Bone marrow aspirate smear · 40× objective, oil immersion:
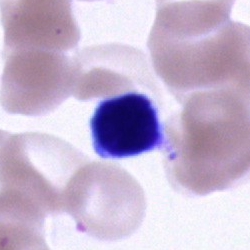Impression → unidentifiable cell.